Cropped around one cell. Bone marrow aspirate smear. Image size 250×250 — 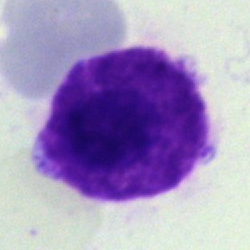
Specimen: bone marrow aspirate smear.
Cell: artifact.